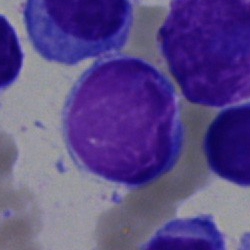
Specimen: bone marrow smear.
Cell: lymphocyte.